Image size 250×250; bone marrow aspirate smear: 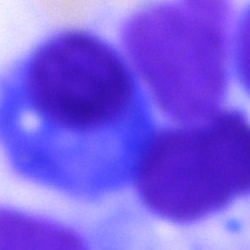Q: What is the morphological classification of this cell?
A: It is a plasma cell.